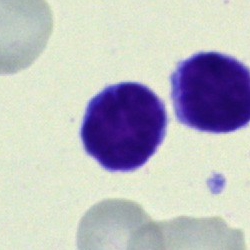
Specimen: bone marrow aspirate smear.
Cell: lymphocyte.